Bone marrow smear — 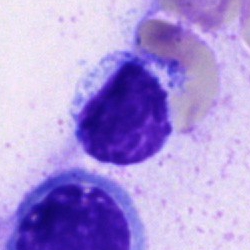
Q: Identify the cell.
A: A lymphocyte.